Romanowsky stain; peripheral blood film.
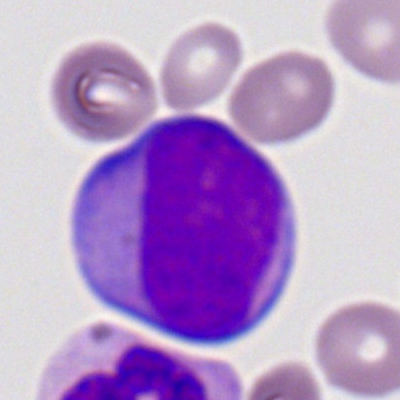Impression — myeloblast.